Bone marrow aspirate smear — 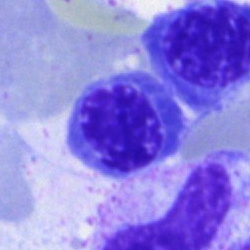
Morphology → nucleated red cell.